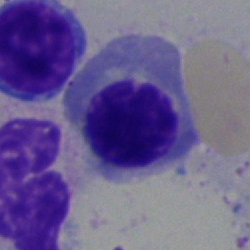 Morphological class = normoblast.